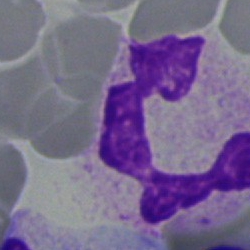
Q: Identify the cell.
A: It is a polymorphonuclear neutrophil.